Bone marrow smear — 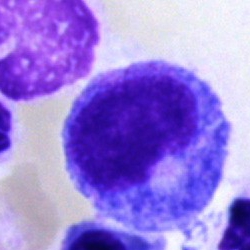
Cell — promyelocyte.